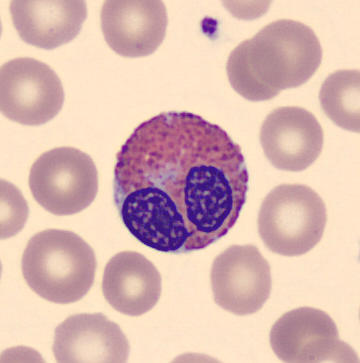Specimen: peripheral blood smear.
Cell type: eosinophil.